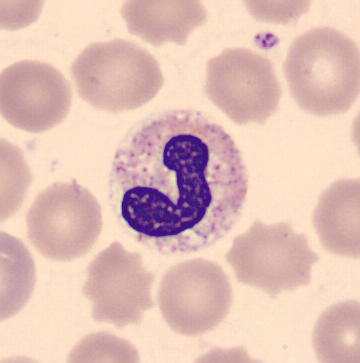 Acquisition: Peripheral blood film · 360 by 363 pixels.

Morphology → band neutrophil.